250 by 250 pixels. Bone marrow aspirate smear: 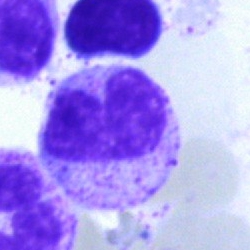

{"cell_type": "band-form neutrophil", "lineage": "myeloid"}